Bone marrow aspirate smear — 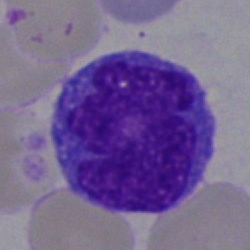

Q: What is the morphological classification of this cell?
A: Monocyte.